Peripheral blood smear · cell of interest centered in the field · automated cell imaging (CellaVision DM96): 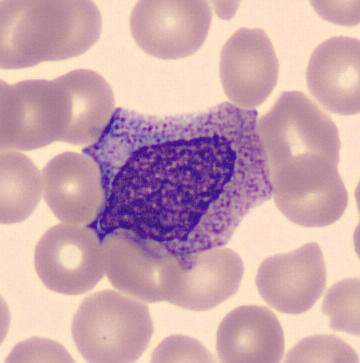 Showing a promyelocyte.